Romanowsky-type stain · single-cell crop · peripheral blood film: 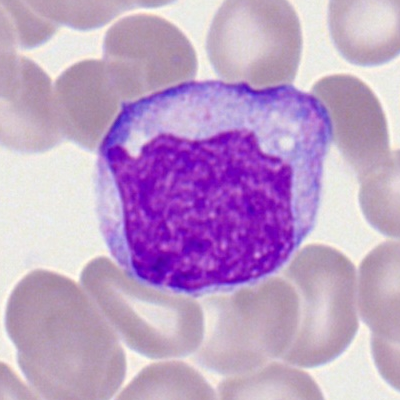Q: Identify the cell.
A: A monocyte.